Field centered on one cell; bone marrow smear; 250×250 px.
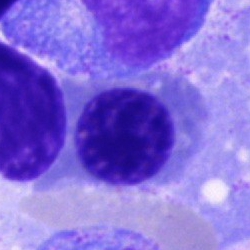
Specimen: bone marrow smear.
Classification: nucleated red cell.
Lineage: erythroid.